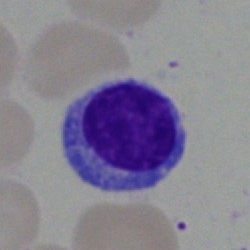 Single-cell crop from a bone marrow smear: lymphocyte.